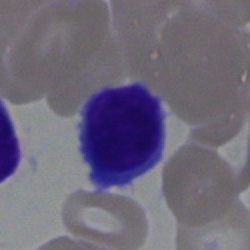 Cell: plasmacyte.